Bone marrow smear; image size 250×250; 40× oil immersion.
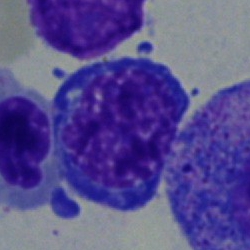 Specimen: bone marrow aspirate smear.
Morphological class: nucleated red cell.
Lineage: erythroid.